Bone marrow smear: 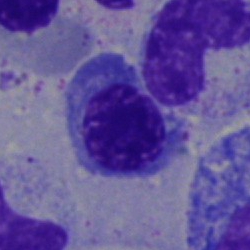

Cell type: nucleated red cell.